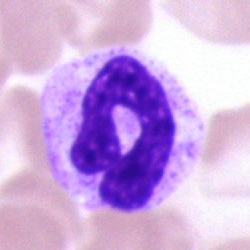The cell is stab cell.